Bone marrow smear · 250 by 250 pixels — 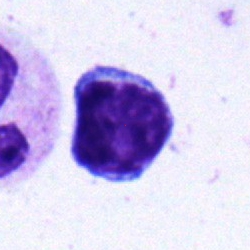A lymphocyte.